Bone marrow smear:
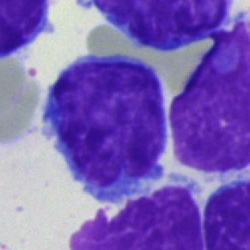
Q: What is the morphological classification of this cell?
A: Lymphocyte.